Bone marrow aspirate smear · 250 by 250 pixels · single-cell crop.
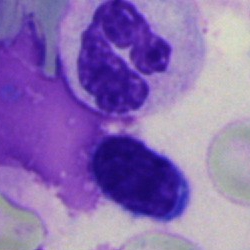

Showing a segmented neutrophil.